Single-cell crop · peripheral blood film: 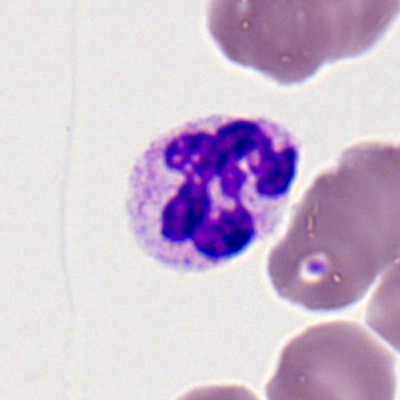Morphology → neutrophil (segmented).